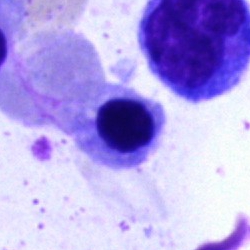 Single-cell crop from a bone marrow smear: erythroblast.